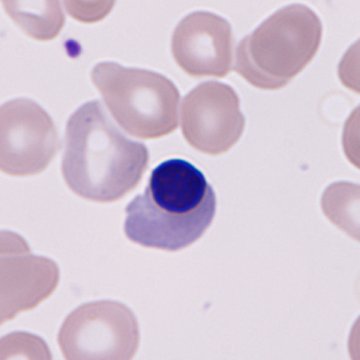A normoblast. Peripheral blood smear.